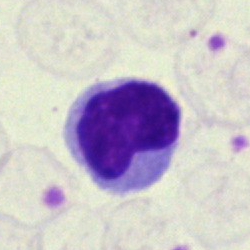 Specimen: bone marrow aspirate smear.
Cell: lymphocyte.
Lineage: lymphoid.